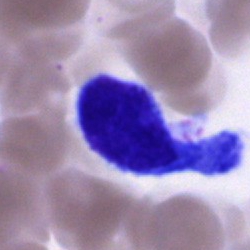

{"cell_type": "unidentifiable cell"}